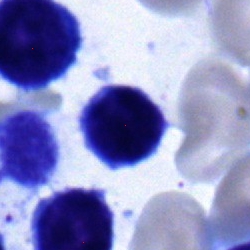Classification: lymphocyte.